400 by 400 pixels · field centered on one cell · peripheral blood smear
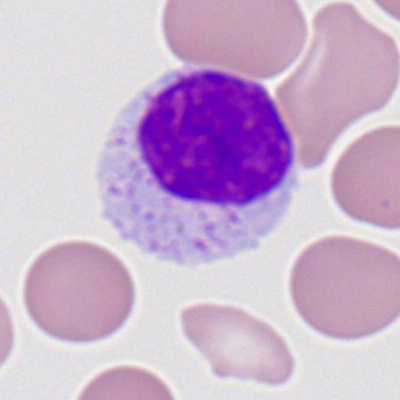 Typical lymphocyte.